Bone marrow aspirate smear
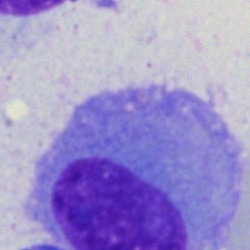
This is a plasmacyte.